Bone marrow smear:
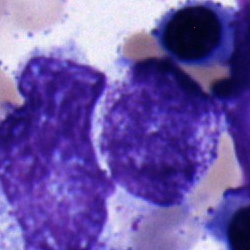 Cell — myelocyte.